Bone marrow smear
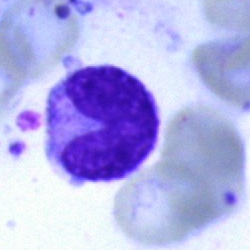This is a neutrophil (band).